Image size 250×250. May-Grünwald-Giemsa stain. Bone marrow aspirate smear: 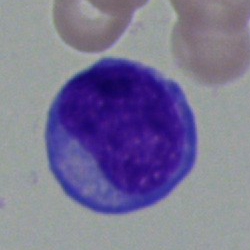 Cell type: myelocyte.